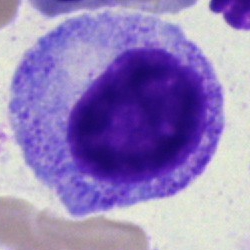
The cell shown is a progranulocyte.